Bone marrow aspirate smear; May-Grünwald-Giemsa/Pappenheim stain
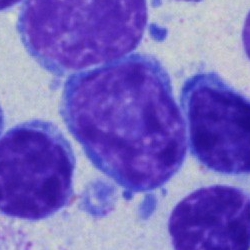
Morphology consistent with a lymphocyte.